Bone marrow smear — 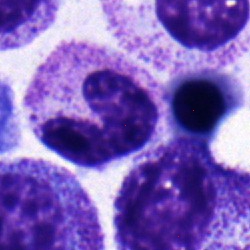 Cell type — band neutrophil.